Bone marrow aspirate smear — 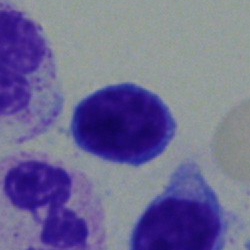

The cell shown is a lymphocyte.